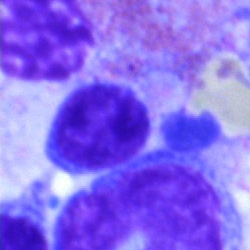

Bone marrow smear showing a lymphocyte.